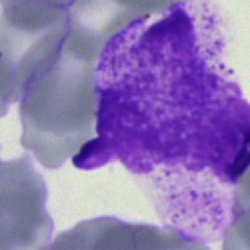
Q: What is shown here?
A: Artifact.